Bone marrow smear: 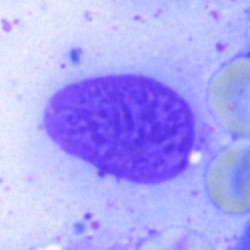 An artefact.